Bone marrow smear.
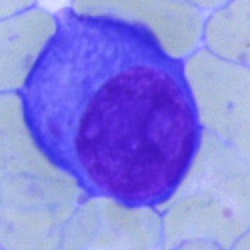
Showing a plasma cell.